250×250 px. Cell of interest centered in the field. Bone marrow aspirate smear — 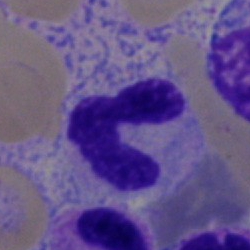
This is a polymorphonuclear neutrophil.